Bone marrow smear.
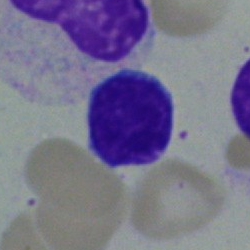Lymphocyte.